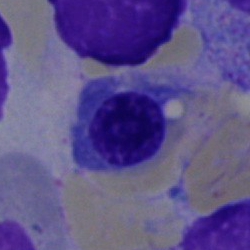

Q: Identify the cell.
A: A nucleated red blood cell.